Bone marrow smear: 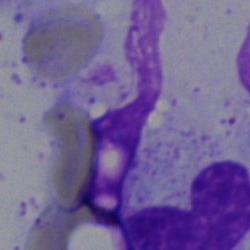Artifact.